MGG-stained · bone marrow aspirate smear · 40× objective, oil immersion:
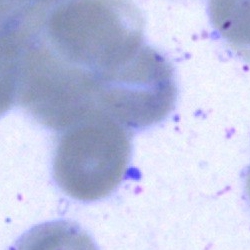 Morphological class = artifact.